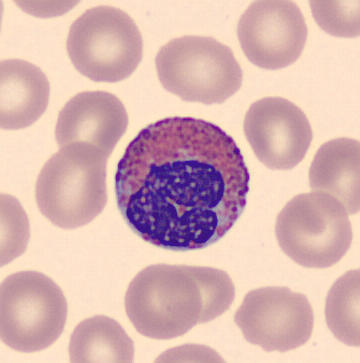Eosinophilic granulocyte.
Preparation: May-Grünwald-Giemsa-stained · peripheral blood film · automated cell imaging (CellaVision DM96).